Bone marrow smear — 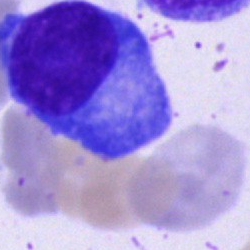Plasmacyte.